Bone marrow smear.
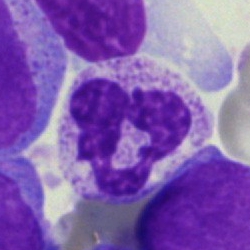
Cell at the center identified as a polymorphonuclear neutrophil.